Bone marrow smear. 250×250.
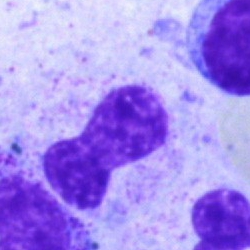 Cell: band-form neutrophil.